Pappenheim-stained; bone marrow aspirate smear — 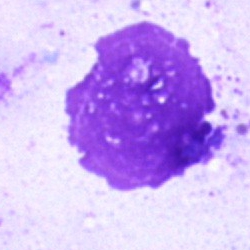The cell type is artifact.